Bone marrow smear.
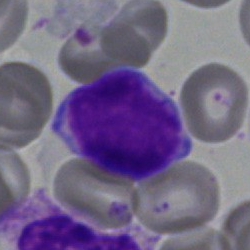 Q: What is the morphological classification of this cell?
A: This is a lymphocyte.